Brightfield, 40× oil-immersion objective · Pappenheim-stained · bone marrow smear.
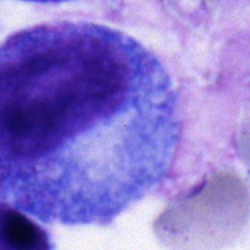

Q: What type of cell is this?
A: It is a promyelocyte.